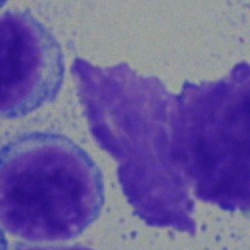

A lymphocyte.